May-Grünwald-Giemsa stain · bone marrow smear.
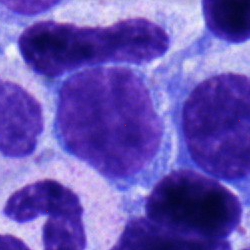Cell: lymphocyte.